Bone marrow aspirate smear:
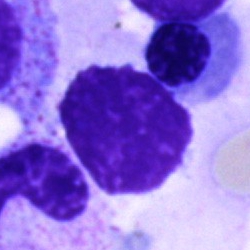
Morphological class — artifact.